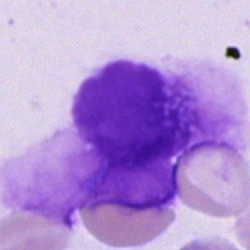

Single-cell crop from a bone marrow smear: artefact.